Bone marrow aspirate smear
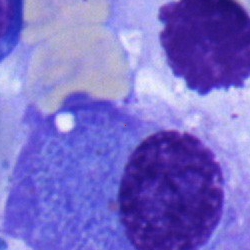Specimen: bone marrow smear.
Classification: plasma cell.
Lineage: lymphoid.